40× oil immersion; bone marrow smear; field centered on one cell: 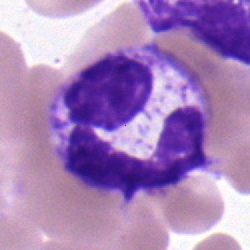
This is a segmented neutrophil.